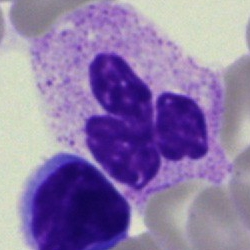 Q: What is shown here?
A: A segmented neutrophil.